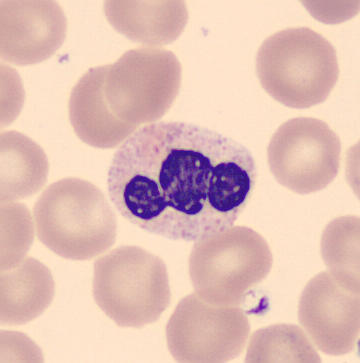 Image: Peripheral blood film. The cell shown is a neutrophil (segmented).